250×250. Bone marrow smear. May-Grünwald-Giemsa stain
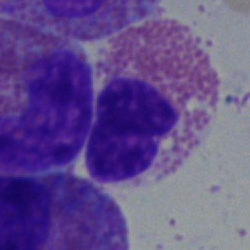
Morphology → eosinophil.